Brightfield microscopy, 40× oil immersion · bone marrow smear.
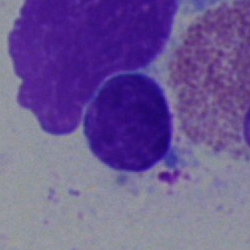

Specimen: bone marrow aspirate smear.
Classification: lymphocyte.